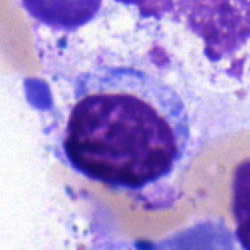
Single-cell crop from a bone marrow smear: lymphocyte.